Bone marrow aspirate smear; 250×250; cell of interest centered in the field.
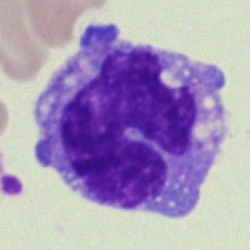

This is a monocyte.